Bone marrow aspirate smear · MGG-stained.
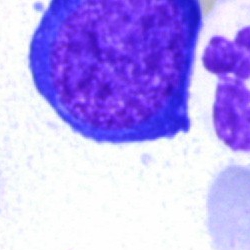 This is a nucleated red blood cell.